Bone marrow smear:
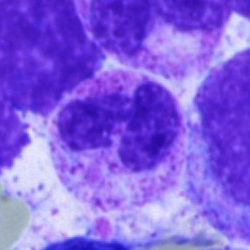

Q: What type of cell is this?
A: Segmented neutrophil.